Bone marrow aspirate smear
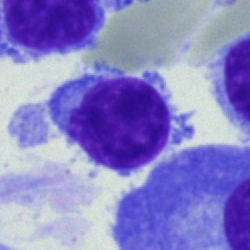 Showing a lymphocyte.